250 by 250 pixels; May-Grünwald-Giemsa/Pappenheim stain; bone marrow smear:
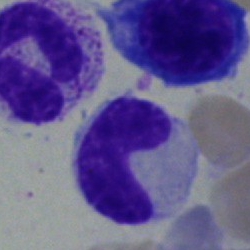Showing a neutrophil (band).